Bone marrow aspirate smear — 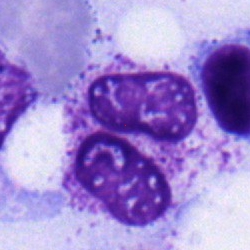
This is a neutrophil (segmented).